Bone marrow smear:
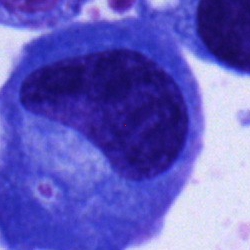
Showing a plasma cell.